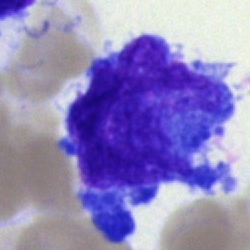
The cell type is blast cell.